Bone marrow aspirate smear — 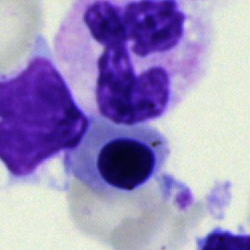 Morphology — polymorphonuclear neutrophil.